Bone marrow smear. Image size 250×250: 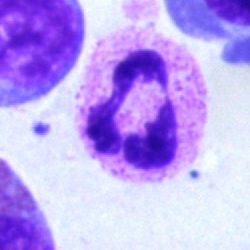 Segmented neutrophil.